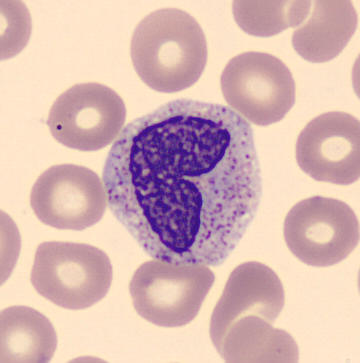Peripheral blood film.

Morphology — metamyelocyte.